Image size 250×250. Bone marrow aspirate smear
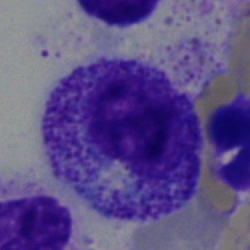 Q: Which cell type is shown here?
A: This is a progranulocyte.